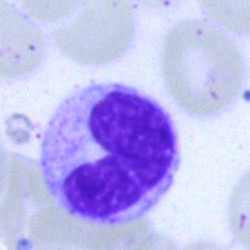 Classification — band neutrophil.